40× objective, oil immersion. Bone marrow aspirate smear.
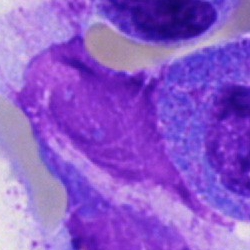
The cell type is artifact.